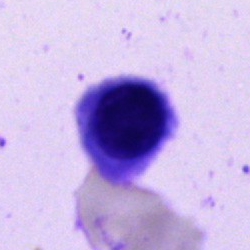
Nucleated red blood cell.